40× oil immersion. Bone marrow aspirate smear — 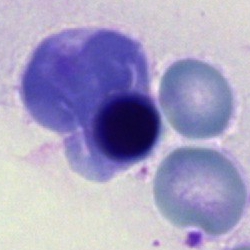 This is a nucleated red cell.